Bone marrow smear. 250×250 px
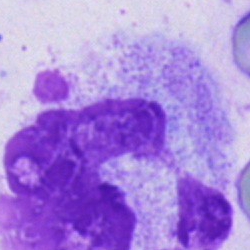

Morphology → artefact.